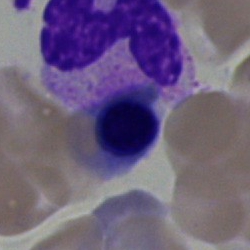Bone marrow aspirate smear, cell at the center — nucleated red cell.